Bone marrow smear — 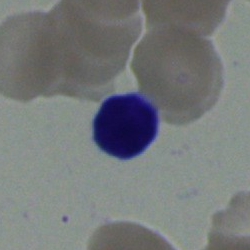
{"cell_type": "lymphocyte", "lineage": "lymphoid"}